Peripheral blood smear:
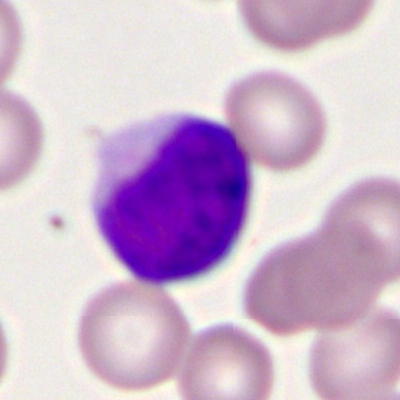Showing a myeloid blast.